Bone marrow smear
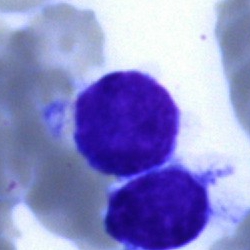

A lymphocyte.